Peripheral blood film · brightfield, 100× oil-immersion objective:
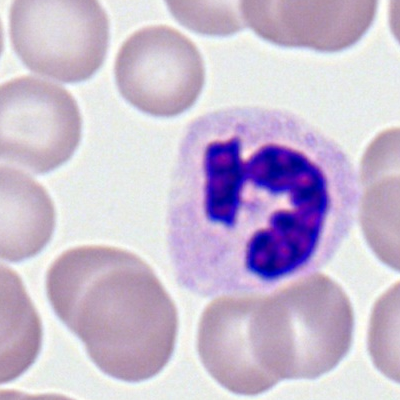

Morphological class: segmented neutrophil.